Bone marrow aspirate smear.
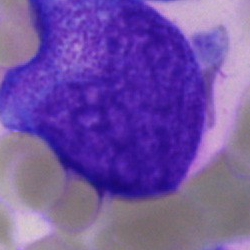
Q: What type of cell is this?
A: It is a progranulocyte.